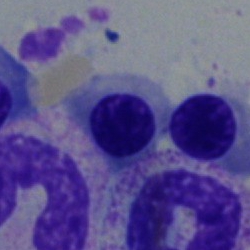

A normoblast on a bone marrow smear.